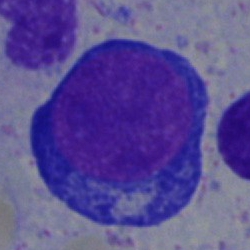
Cell — progranulocyte.